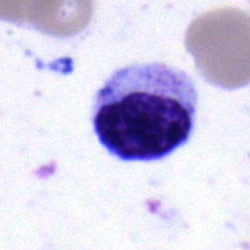
Q: What is the morphological classification of this cell?
A: A metamyelocyte.